Bone marrow aspirate smear. MGG-stained:
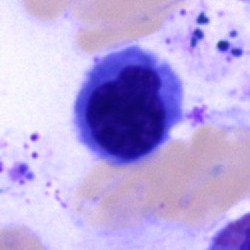 Morphology consistent with an erythroblast.